Bone marrow smear; 40× objective, oil immersion; field centered on one cell — 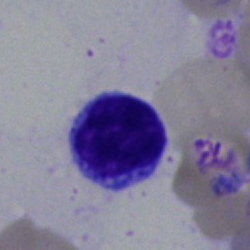 Q: What is shown here?
A: A lymphocyte.